40× oil immersion. Bone marrow smear
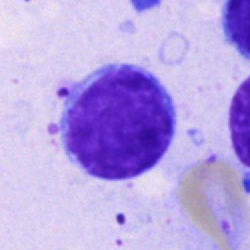 Classification: lymphocyte.